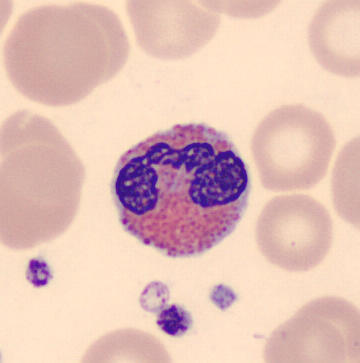 Morphology consistent with an eosinophil.
Peripheral blood smear.